Bone marrow aspirate smear · brightfield, 40× oil-immersion objective · 250×250 px: 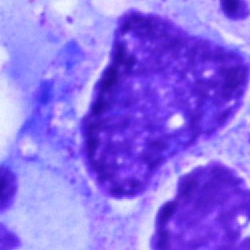
Cell at the center identified as an artefact.